Bone marrow aspirate smear · cell of interest centered in the field · May-Grünwald-Giemsa/Pappenheim stain.
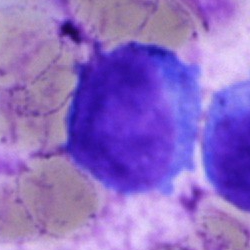
{"cell_type": "blast cell"}